Bone marrow aspirate smear · MGG-stained · field centered on one cell — 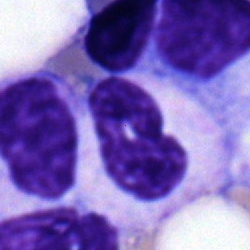
Specimen: bone marrow aspirate smear.
Morphological class: neutrophil (segmented).